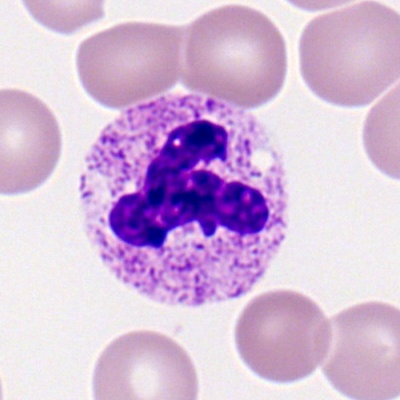
Cell type — segmented neutrophil.